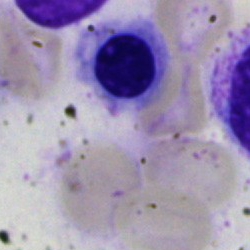Bone marrow smear showing a nucleated red cell.